Bone marrow smear: 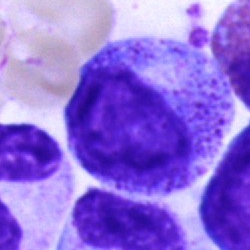
Morphology → promyelocyte.